Bone marrow smear; brightfield, 40× oil-immersion objective — 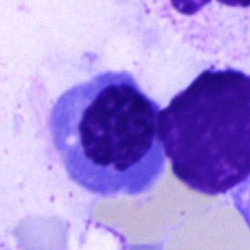 Impression — nucleated red blood cell.